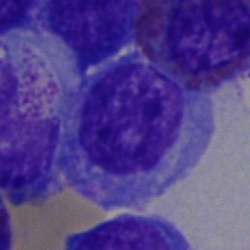 Cell type: blast cell.